40× objective, oil immersion · bone marrow aspirate smear:
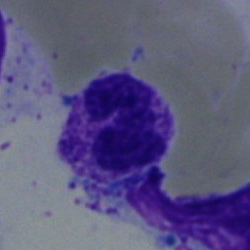Q: What is the morphological classification of this cell?
A: It is a neutrophil (segmented).